Bone marrow aspirate smear.
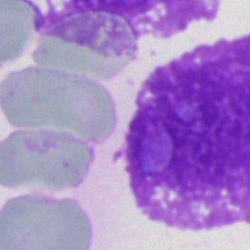An artefact.